Bone marrow aspirate smear.
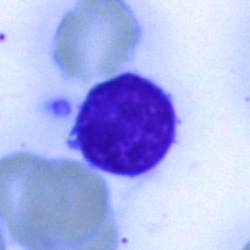Morphology consistent with a lymphocyte.